Bone marrow aspirate smear — 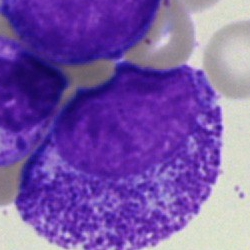 The cell type is progranulocyte.